100× oil immersion, 14.14 px/µm · cropped around one cell · peripheral blood film:
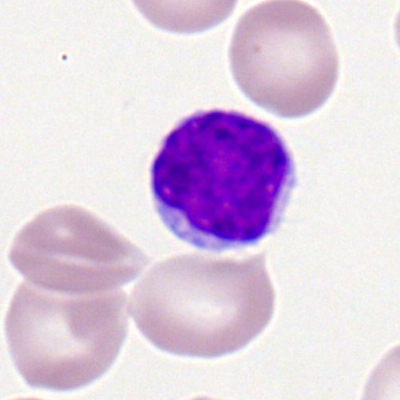The classification is lymphocyte.